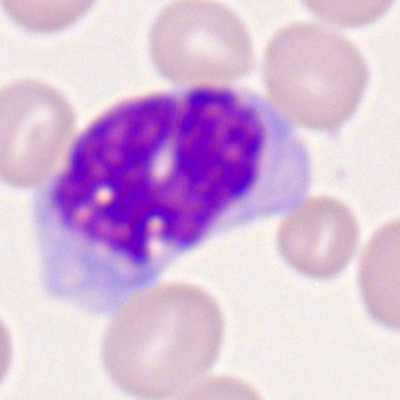 Cell = monocyte.